Bone marrow aspirate smear · cropped around one cell
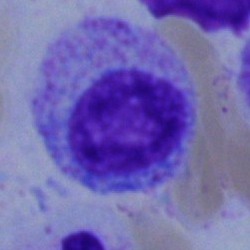
Cell at the center identified as a myelocyte.